Bone marrow smear; cropped around one cell.
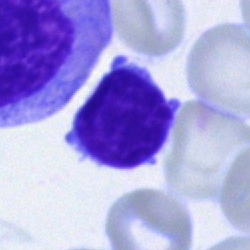The cell shown is a lymphocyte.